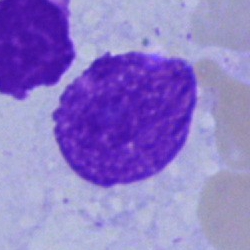
Q: What is shown here?
A: It is an artifact.